40× objective, oil immersion. Bone marrow aspirate smear.
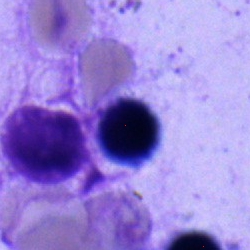
Morphological class = lymphocyte.